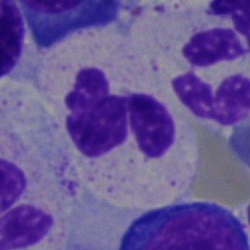 Neutrophil (segmented).